Bone marrow aspirate smear:
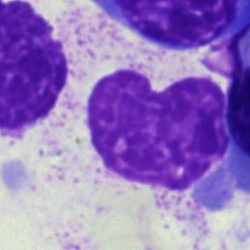Morphology consistent with an artefact.